Bone marrow aspirate smear: 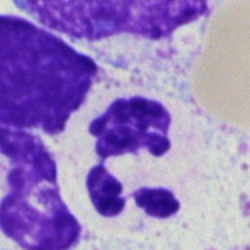
Specimen: bone marrow aspirate smear.
Morphological class: segmented neutrophil.